Bone marrow smear — 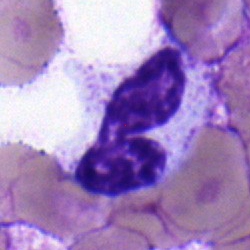
Cell type = polymorphonuclear neutrophil.